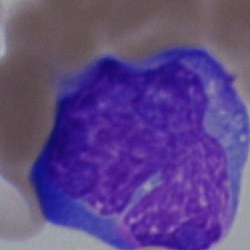 Classification — blast cell.